Bone marrow smear
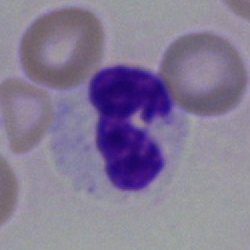 Specimen: bone marrow aspirate smear.
Classification: segmented neutrophil.